Image size 250×250. Bone marrow aspirate smear: 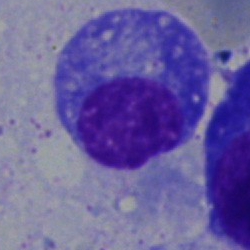
Morphology → plasma cell.